Bone marrow smear · 40× oil immersion: 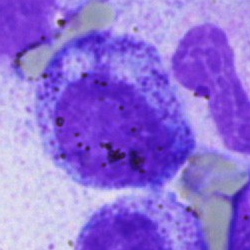 Cell at the center identified as a progranulocyte.